Bone marrow smear · image size 250×250: 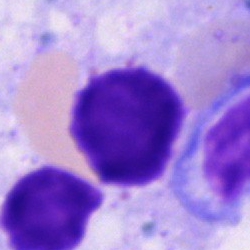 The cell is artifact.